Bone marrow aspirate smear.
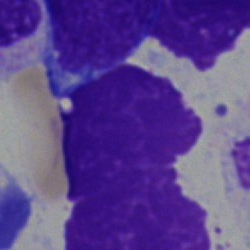
Impression → artefact.